40× oil immersion · cropped around one cell · bone marrow aspirate smear — 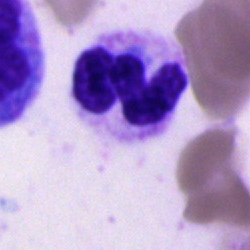

Impression — segmented neutrophil.